Bone marrow aspirate smear
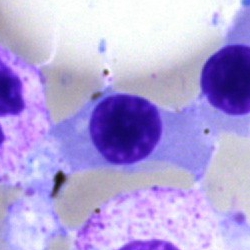

Nucleated red blood cell.